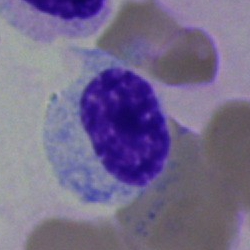Specimen: bone marrow aspirate smear.
Cell: myelocyte.
Lineage: myeloid.